Bone marrow smear; 40× objective, oil immersion; 250×250 — 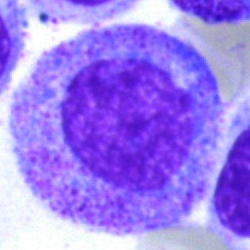 This is a myelocyte.